Cropped around one cell; peripheral blood film
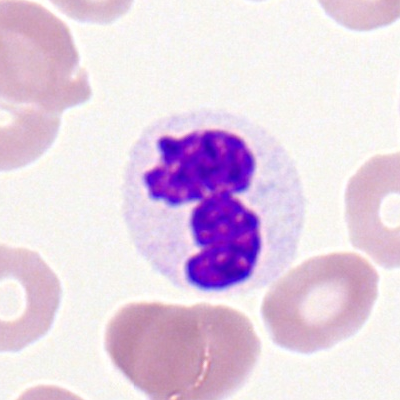

{"cell_type": "segmented neutrophil"}